Bone marrow smear.
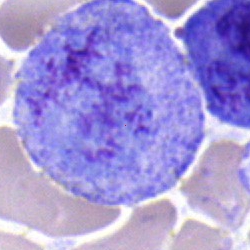

Q: What type of cell is this?
A: This is a progranulocyte.